May-Grünwald-Giemsa stain; cell of interest centered in the field; bone marrow aspirate smear:
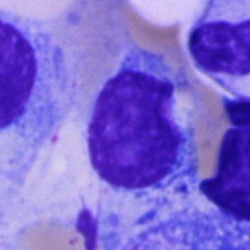Morphology → lymphocyte.